Bone marrow aspirate smear. Pappenheim-stained
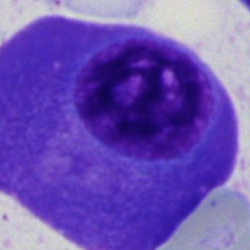

This is a plasma cell.